Bone marrow aspirate smear
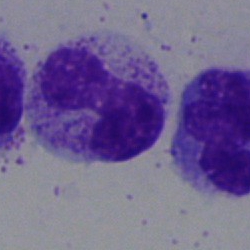
This is a band neutrophil.